May-Grünwald-Giemsa stain · bone marrow smear — 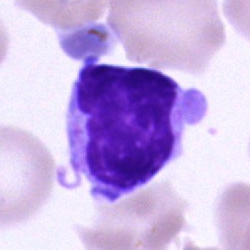 Morphology consistent with a lymphocyte.